Peripheral blood smear; Romanowsky-stained; 100× oil immersion, 14.14 px/µm:
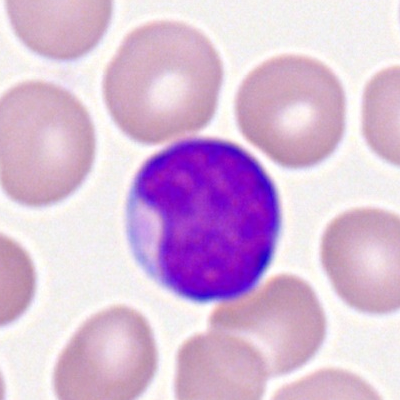

This is a myeloblast.